Bone marrow smear; 40× oil immersion.
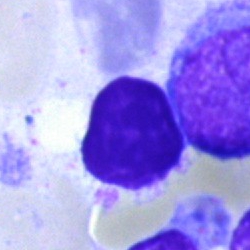Q: What is shown here?
A: This is an artefact.